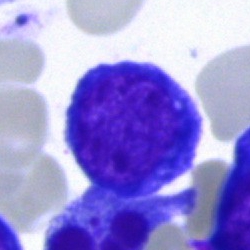

The classification is nucleated red blood cell.